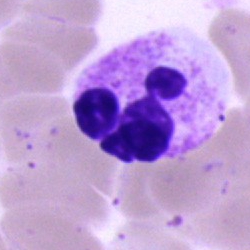

A polymorphonuclear neutrophil on a bone marrow smear.